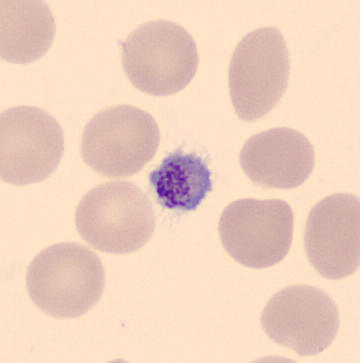 Peripheral blood smear.

{"cell_type": "platelet (thrombocyte)"}